Bone marrow smear — 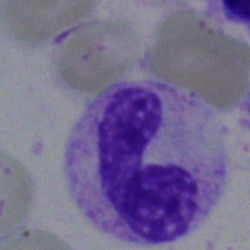
Morphology consistent with a segmented neutrophil.